250×250 px; bone marrow aspirate smear — 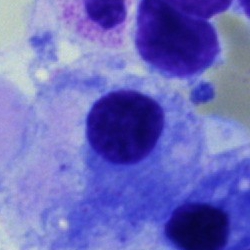
The classification is plasmacyte.